Bone marrow smear. May-Grünwald-Giemsa/Pappenheim stain
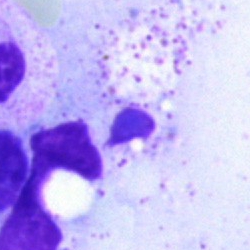Cell type — artifact.